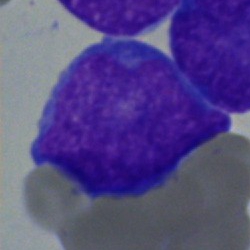

Specimen: bone marrow smear.
Classification: blast cell.